Image size 250×250 · bone marrow smear: 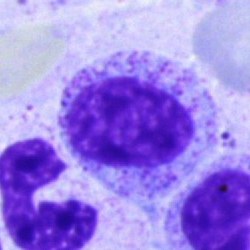

Impression — myelocyte.